Bone marrow smear
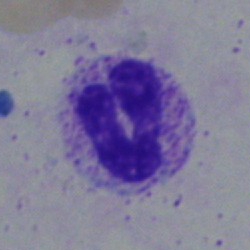Q: What is the morphological classification of this cell?
A: Neutrophil (band).